250×250 px; brightfield, 40× oil-immersion objective; bone marrow aspirate smear: 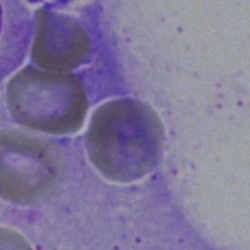

Morphology consistent with an artefact.